M8 digital microscope (Precipoint), 100× oil immersion. Peripheral blood film: 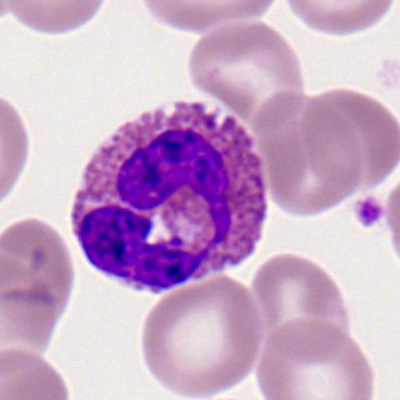This is an eosinophilic granulocyte.